Brightfield, 40× oil-immersion objective · 250×250 · bone marrow smear
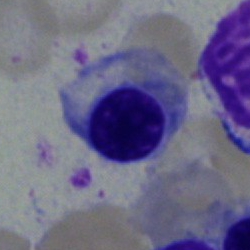 Morphological class — erythroblast.